Peripheral blood smear; 100× oil immersion, 14.14 px/µm:
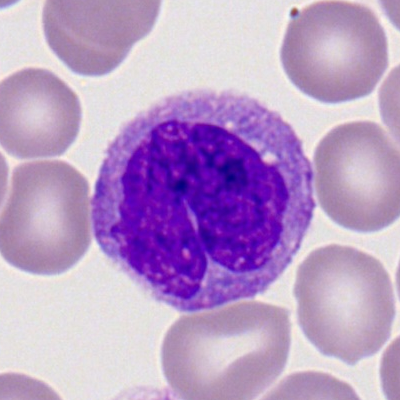

Cell at the center identified as a monocyte.